Bone marrow smear
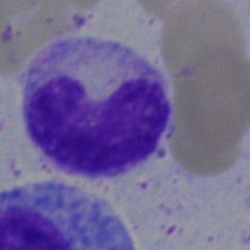{"cell_type": "metamyelocyte"}